Bone marrow aspirate smear
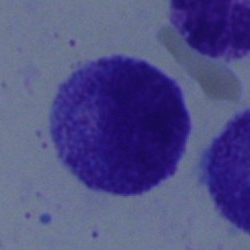 Cell at the center identified as a myelocyte.